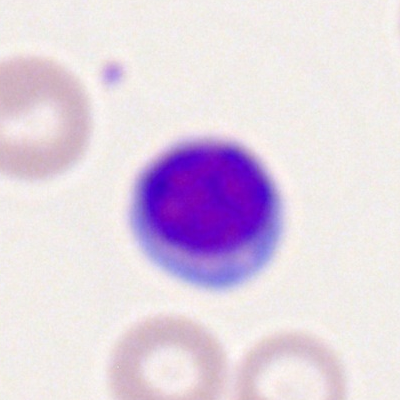 Showing a typical lymphocyte.